Image size 250×250. Bone marrow aspirate smear: 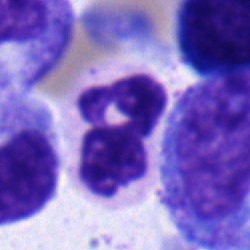
Morphological class: segmented neutrophil.